Bone marrow aspirate smear.
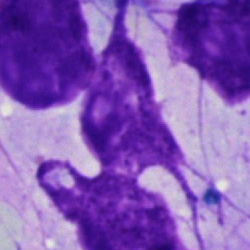Morphological class — artefact.